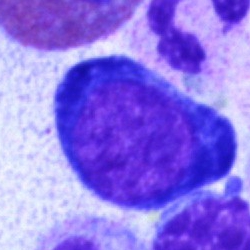 Specimen: bone marrow smear.
Morphological class: nucleated red cell.
Lineage: erythroid.